Bone marrow smear: 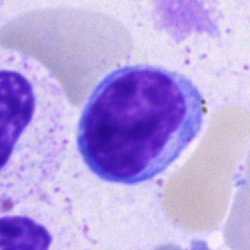{"cell_type": "lymphocyte"}